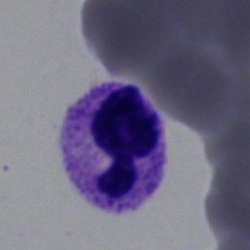

Specimen: bone marrow aspirate smear.
Cell: polymorphonuclear neutrophil.
Lineage: myeloid.